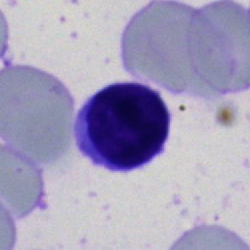
The morphological class is lymphocyte.